Bone marrow smear · MGG-stained:
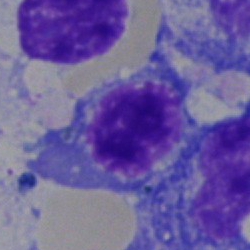Morphology — nucleated red blood cell.